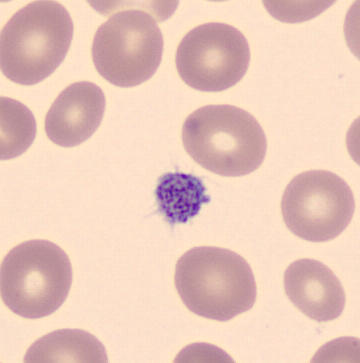

Peripheral blood smear. Q: What is shown here?
A: It is a thrombocyte.